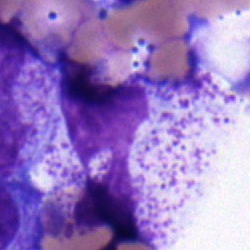

Q: Which cell type is shown here?
A: This is a blast cell.